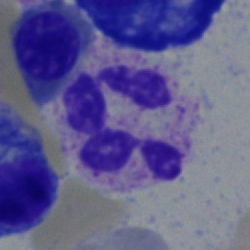Q: What cell is this?
A: A neutrophil (segmented).